Brightfield, 100× oil-immersion objective; 400×400; peripheral blood film
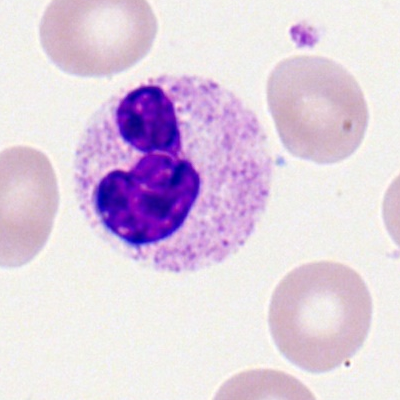A segmented neutrophil.